250×250 px. May-Grünwald-Giemsa stain. Bone marrow smear.
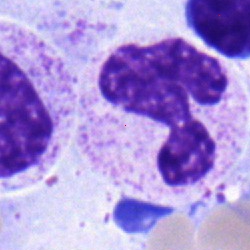
Specimen: bone marrow smear.
Classification: polymorphonuclear neutrophil.
Lineage: myeloid.